Brightfield microscopy, 40× oil immersion. Image size 250×250. Bone marrow smear.
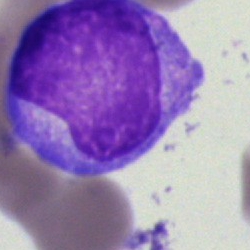
The cell is blast.